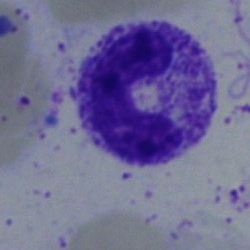

Q: What is the morphological classification of this cell?
A: This is a neutrophil (band).